Peripheral blood smear.
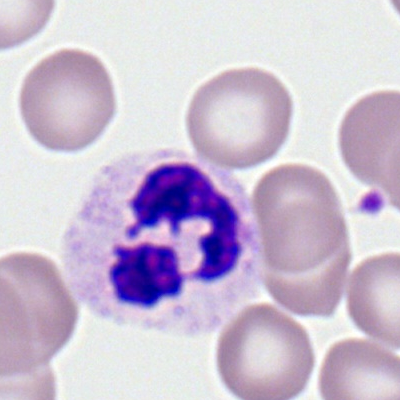

Showing a neutrophil (segmented).